Bone marrow smear:
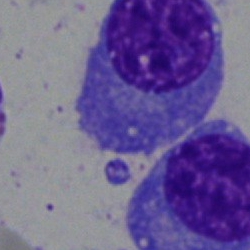
Impression → plasmacyte.